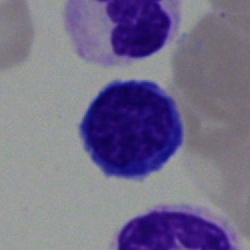Classification — lymphocyte.